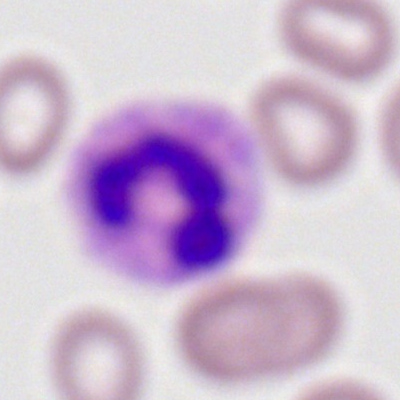
Morphology consistent with a neutrophil (segmented).